250×250 px; May-Grünwald-Giemsa/Pappenheim stain; bone marrow smear: 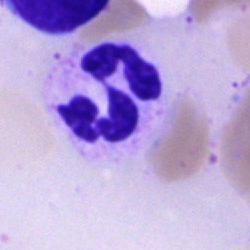
Morphological class: segmented neutrophil.